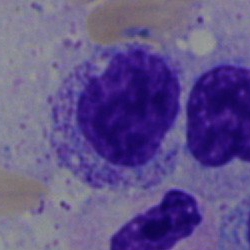

This is a myelocyte.